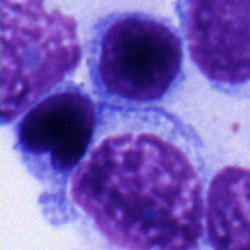 Classification = lymphocyte.